100× oil immersion. Peripheral blood smear — 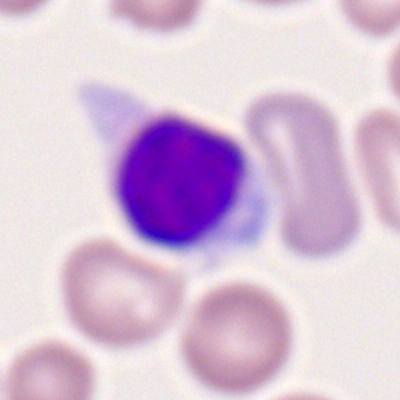

Cell type = typical lymphocyte.